Pappenheim-stained. Bone marrow smear.
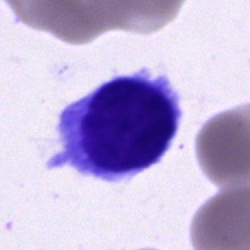 Showing a lymphocyte.